Bone marrow aspirate smear
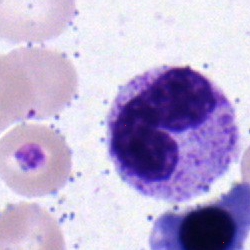This is a stab cell.